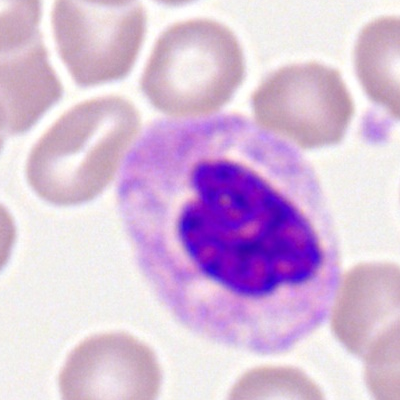

Showing a neutrophil (segmented).